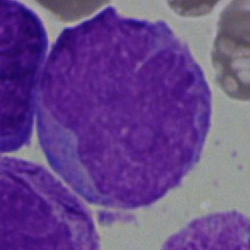
Q: What is shown here?
A: This is a blast.